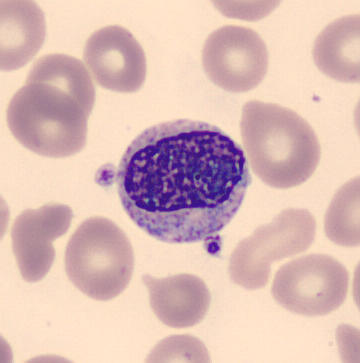 Morphology — metamyelocyte.
Peripheral blood smear.